Bone marrow smear.
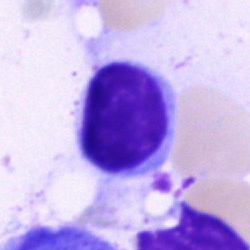
Q: Identify the cell.
A: A lymphocyte.